Bone marrow aspirate smear; single-cell crop; brightfield microscopy, 40× oil immersion:
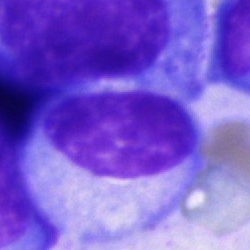Unidentifiable cell.